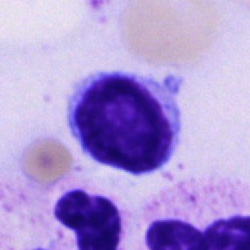

Showing a lymphocyte.